Peripheral blood smear
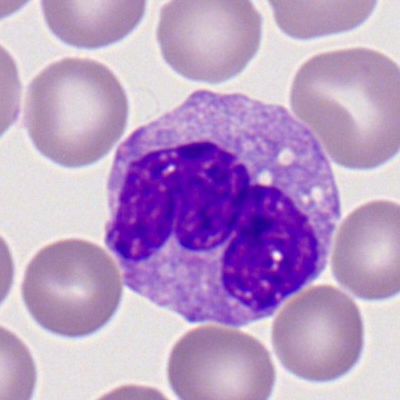
The cell shown is a monocyte.